Bone marrow aspirate smear — 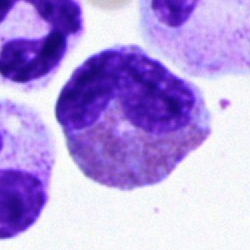

Classification — eosinophil.